Bone marrow smear.
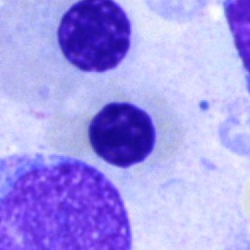
Cell type = nucleated red blood cell.